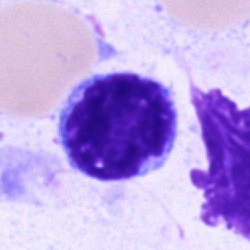The cell is lymphocyte.